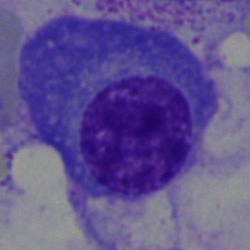{"cell_type": "plasmacyte"}